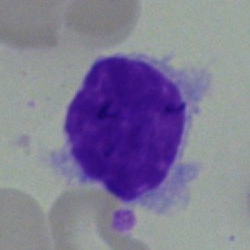 Morphological class — lymphocyte.